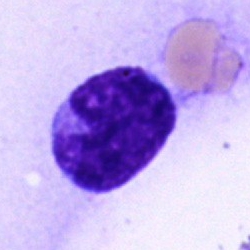 Q: What type of cell is this?
A: Blast.